Bone marrow smear — 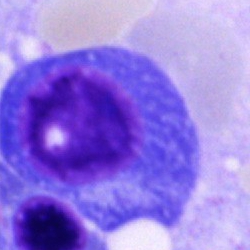
Morphology consistent with a plasma cell.